Bone marrow aspirate smear:
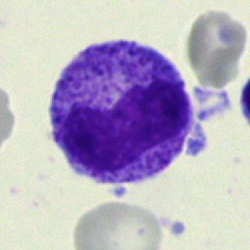Morphological class = metamyelocyte.